Bone marrow aspirate smear; 40× oil immersion; May-Grünwald-Giemsa stain.
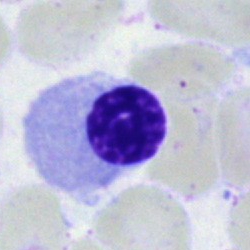Q: What cell is this?
A: This is a nucleated red cell.